250×250 px; single-cell crop; bone marrow aspirate smear.
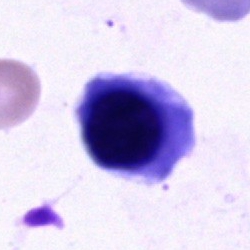This is an erythroblast.